Peripheral blood smear.
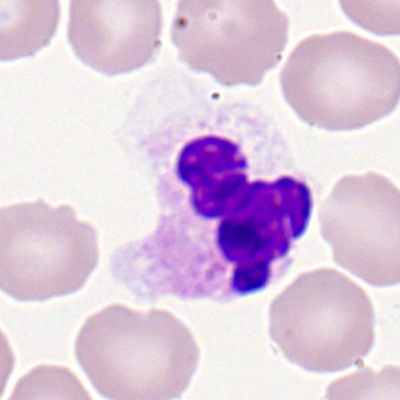
Cell = segmented neutrophil.